Field centered on one cell · 40× oil immersion · bone marrow smear:
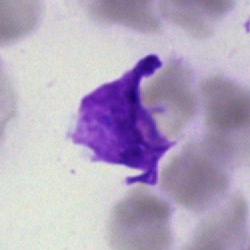 Morphology consistent with an artefact.